Bone marrow aspirate smear. 40× objective, oil immersion. 250 by 250 pixels:
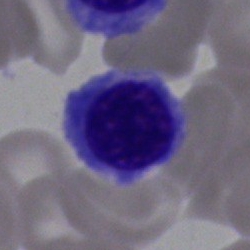Specimen: bone marrow aspirate smear.
Classification: nucleated red blood cell.